Bone marrow aspirate smear:
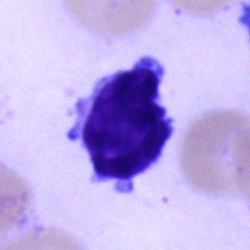
Cell at the center identified as a lymphocyte.